Bone marrow aspirate smear
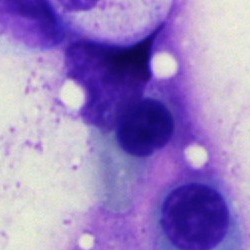Impression → erythroblast.